Single-cell crop · bone marrow smear — 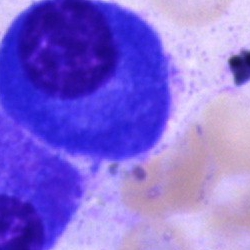 Q: Identify the cell.
A: It is a plasma cell.